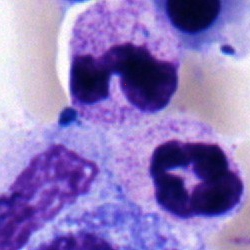
Morphological class — stab cell.